Bone marrow aspirate smear — 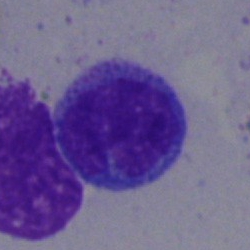

Specimen: bone marrow aspirate smear.
Cell type: lymphocyte.
Lineage: lymphoid.